Bone marrow aspirate smear — 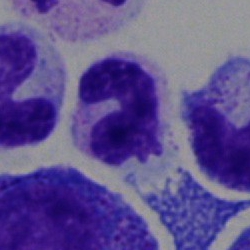 Morphology consistent with a neutrophil (segmented).